Bone marrow smear:
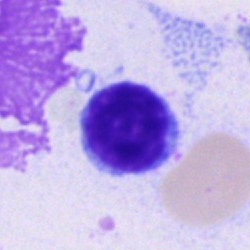The cell is lymphocyte.